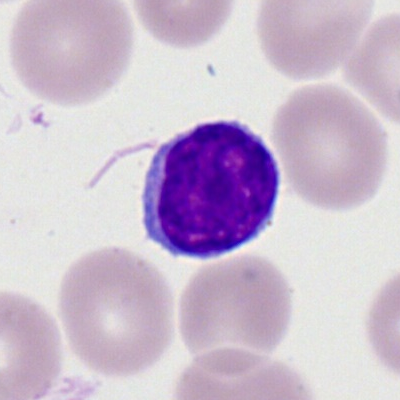

Q: Identify the cell.
A: Typical lymphocyte.